40× oil immersion. Bone marrow smear. Pappenheim-stained: 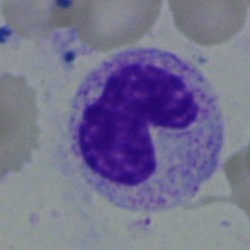Morphological class = band neutrophil.